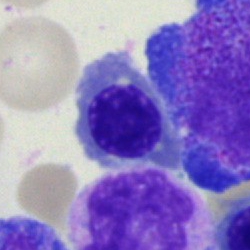Cell — nucleated red cell.